Bone marrow smear.
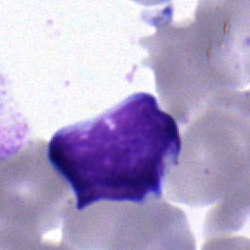Morphology consistent with a lymphocyte.